Bone marrow smear. 250 by 250 pixels:
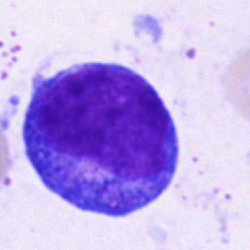 Cell at the center identified as a progranulocyte.